Bone marrow aspirate smear — 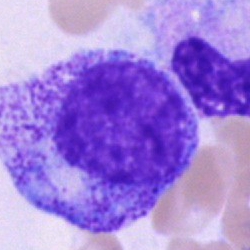The classification is promyelocyte.